May-Grünwald-Giemsa/Pappenheim stain · bone marrow aspirate smear: 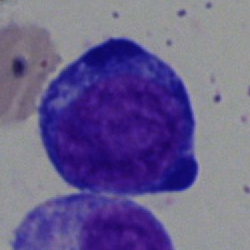
Cell type: nucleated red cell.